Field centered on one cell; bone marrow aspirate smear
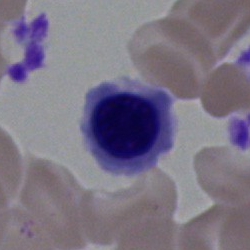
{"cell_type": "normoblast", "lineage": "erythroid"}